MGG-stained · bone marrow smear:
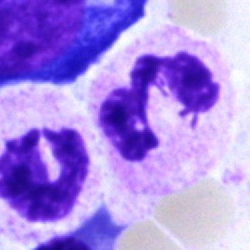Morphology consistent with a polymorphonuclear neutrophil.